Bone marrow smear; Pappenheim-stained; 250 by 250 pixels: 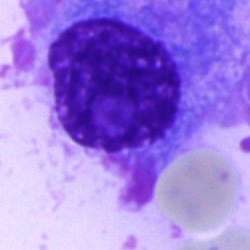 Cell — plasma cell.